Peripheral blood film:
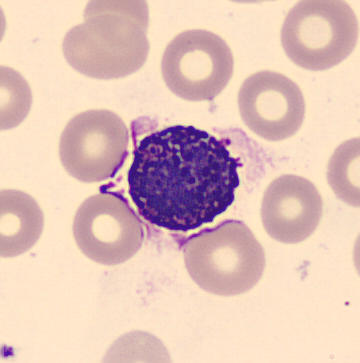
This is a basophilic granulocyte.